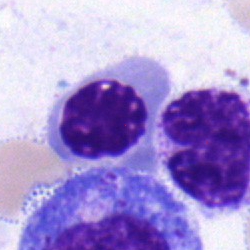Specimen: bone marrow smear.
Morphological class: erythroblast.
Lineage: erythroid.